250×250; bone marrow smear.
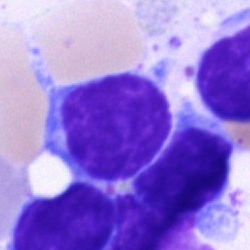 Cell at the center identified as a lymphocyte.